Bone marrow aspirate smear. Single-cell crop. 250×250 px: 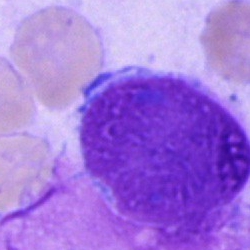Morphology → artifact.